Bone marrow aspirate smear — 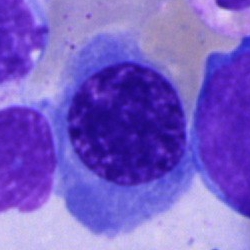
Impression → nucleated red cell.